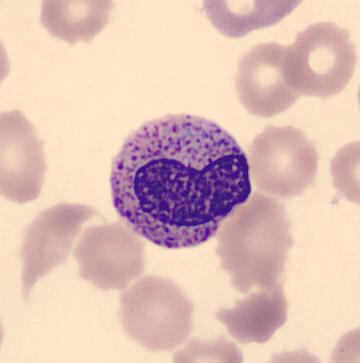

Morphology consistent with a metamyelocyte.